Bone marrow smear
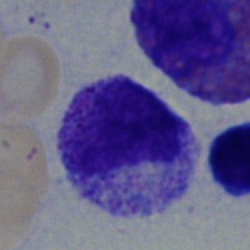 The classification is myelocyte.